Bone marrow aspirate smear. May-Grünwald-Giemsa stain.
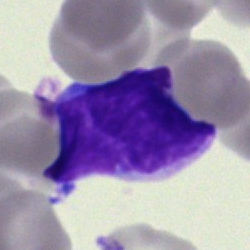
Cell type = blast.